Bone marrow smear.
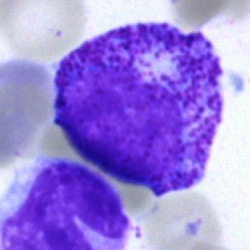 Cell at the center identified as a myelocyte.